40× oil immersion · bone marrow smear: 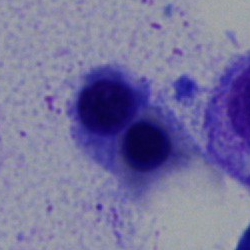 Nucleated red blood cell.